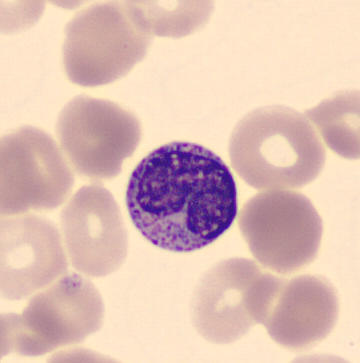

Showing a metamyelocyte.

Acquisition: May Grünwald-Giemsa stain. CellaVision DM96. Peripheral blood smear.